Bone marrow aspirate smear; cropped around one cell:
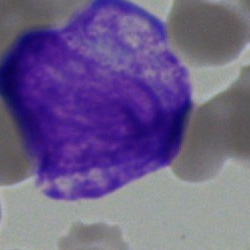

Cell type — cell with bundled Auer rods.